Bone marrow aspirate smear:
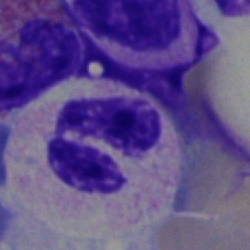
Morphology → segmented neutrophil.